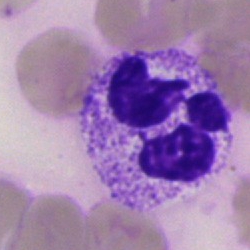

Morphological class = polymorphonuclear neutrophil.